Pappenheim-stained; single-cell crop; bone marrow aspirate smear.
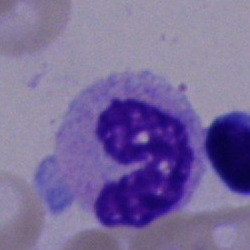Specimen: bone marrow aspirate smear.
Cell: polymorphonuclear neutrophil.
Lineage: myeloid.